Bone marrow smear
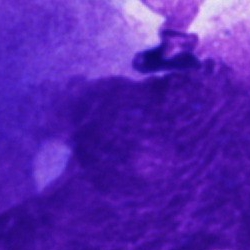

The cell is artefact.